Cell of interest centered in the field · peripheral blood film · Romanowsky-stained
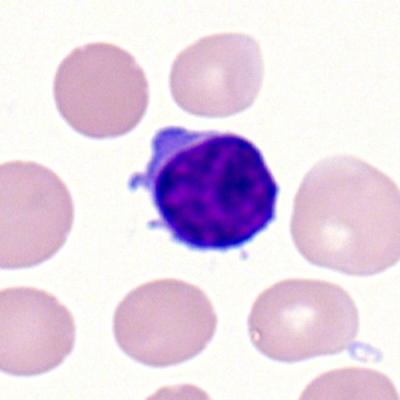
Showing a lymphocyte.